Brightfield, 40× oil-immersion objective. Bone marrow smear:
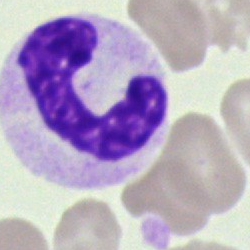Band neutrophil.